Bone marrow smear · 40× objective, oil immersion: 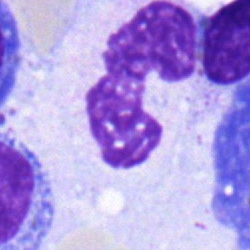
Q: What is the morphological classification of this cell?
A: It is a neutrophil (band).